Peripheral blood film:
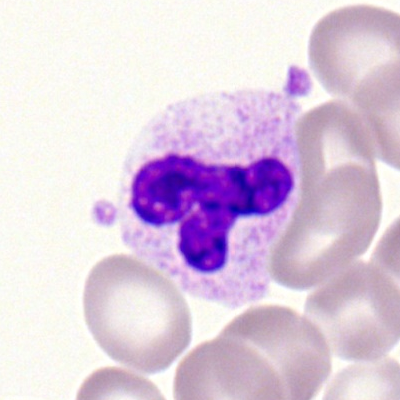
A polymorphonuclear neutrophil.